40× oil immersion · bone marrow smear · field centered on one cell — 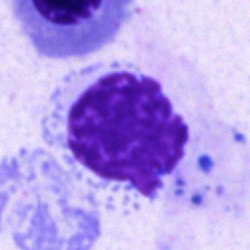Showing an artifact.